Bone marrow aspirate smear. Cell of interest centered in the field. Image size 250×250
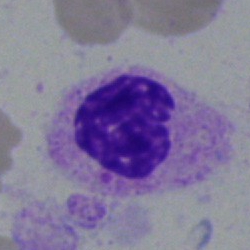

Classification = stab cell.